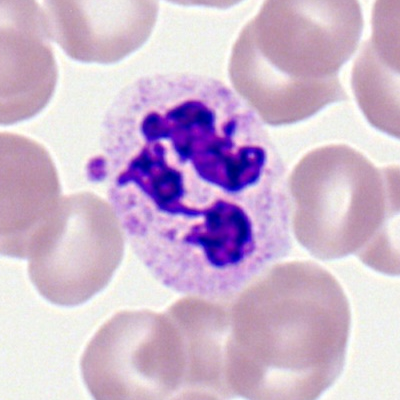

A segmented neutrophil.